Pappenheim-stained · bone marrow aspirate smear:
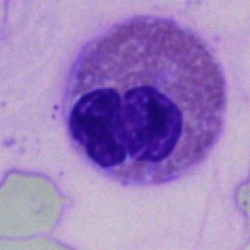The morphological class is eosinophilic granulocyte.